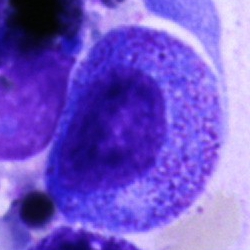

Progranulocyte.